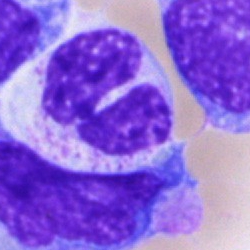
A neutrophil (segmented) on a bone marrow smear.